Bone marrow smear — 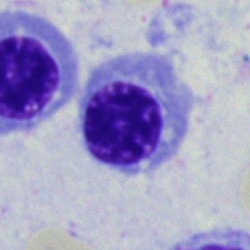
Morphology consistent with an erythroblast.